Brightfield, 100× oil-immersion objective. Peripheral blood film:
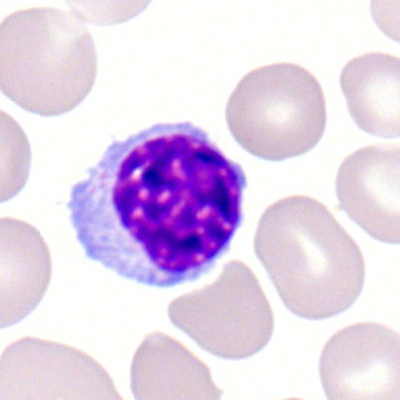Q: Which cell type is shown here?
A: It is a lymphocyte.